Bone marrow smear:
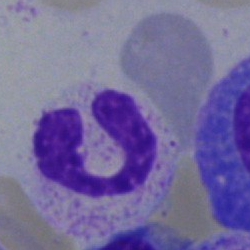
Q: Identify the cell.
A: This is a neutrophil (segmented).